Peripheral blood smear: 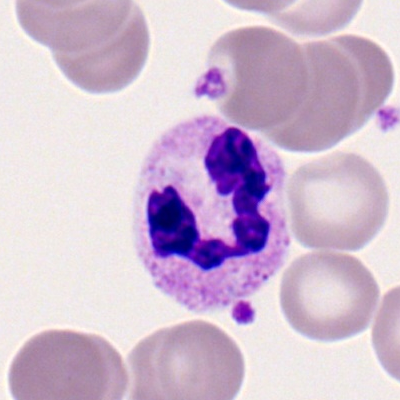Specimen: peripheral blood film.
Cell: neutrophil (segmented).
Lineage: myeloid.